Bone marrow aspirate smear:
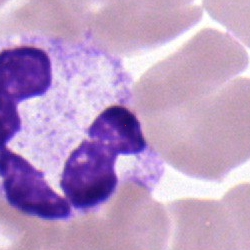

Impression — neutrophil (segmented).